Bone marrow smear.
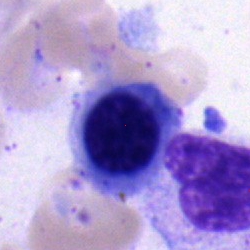

{"cell_type": "erythroblast", "lineage": "erythroid"}